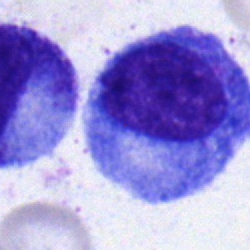The cell type is promyelocyte.